Bone marrow smear:
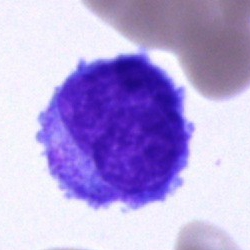 Specimen: bone marrow aspirate smear.
Morphological class: blast.